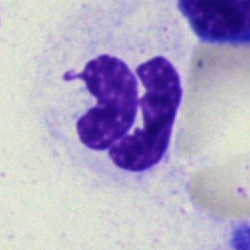
The cell is segmented neutrophil.